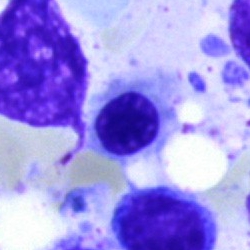 Normoblast.